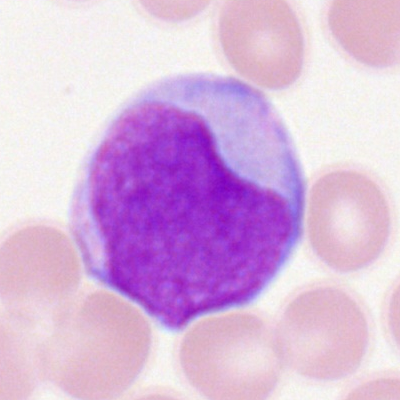Q: What cell is this?
A: Myeloid blast.